Bone marrow aspirate smear — 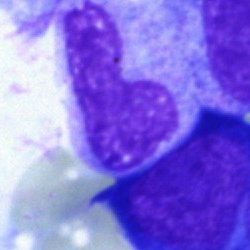 Q: What cell is this?
A: A stab cell.